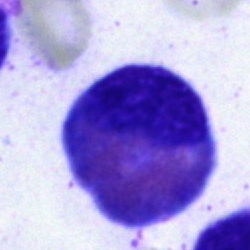

Impression → eosinophilic granulocyte.